Field centered on one cell · bone marrow smear.
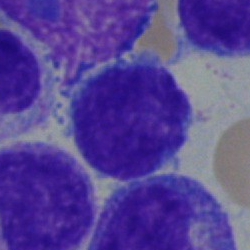
Q: What cell is this?
A: Lymphocyte.